Bone marrow aspirate smear.
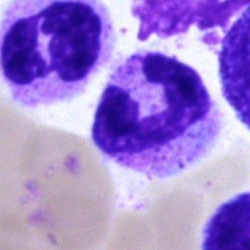
The cell type is segmented neutrophil.